Brightfield, 40× oil-immersion objective · bone marrow smear: 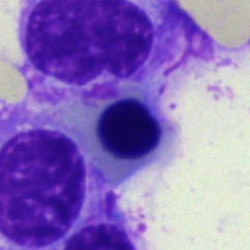

An erythroblast.